Bone marrow aspirate smear · cell of interest centered in the field — 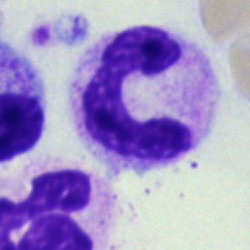

Morphological class: band-form neutrophil.